Bone marrow aspirate smear — 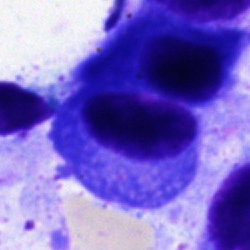 Showing a plasma cell.